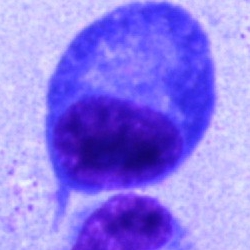
Impression → plasma cell.